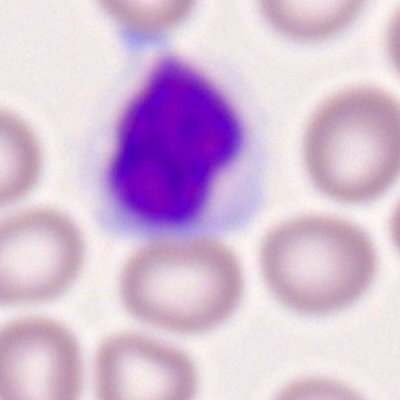Cell at the center identified as a typical lymphocyte.